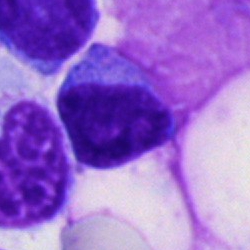The classification is blast.